Bone marrow aspirate smear. Brightfield microscopy, 40× oil immersion
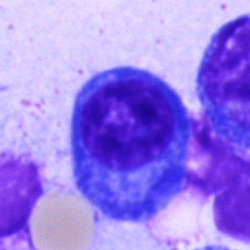A plasmacyte.